Bone marrow aspirate smear: 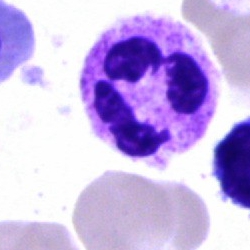

Morphology consistent with a segmented neutrophil.